Bone marrow smear: 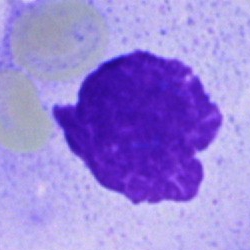 Morphology → artifact.